Bone marrow aspirate smear; Pappenheim-stained; 40× objective, oil immersion — 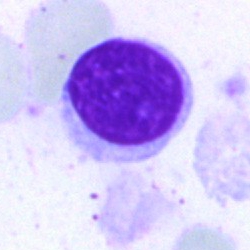Lymphocyte.